Cropped around one cell; brightfield, 40× oil-immersion objective; bone marrow smear.
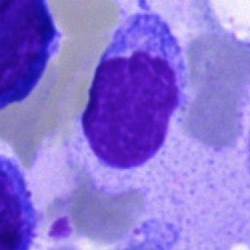 Q: What is shown here?
A: It is an artifact.